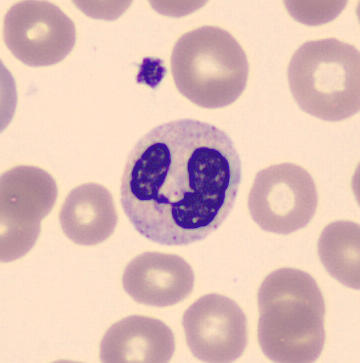
Impression — neutrophil (segmented).

Acquisition: Peripheral blood smear.